Bone marrow smear
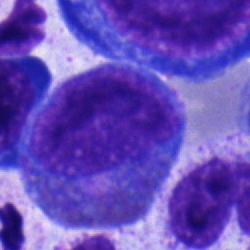 Specimen: bone marrow aspirate smear.
Morphological class: myelocyte.
Lineage: myeloid.